Bone marrow aspirate smear:
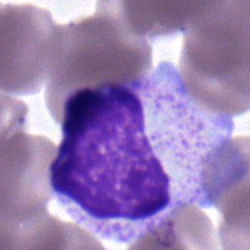
Impression → myelocyte.